Cell of interest centered in the field; peripheral blood film
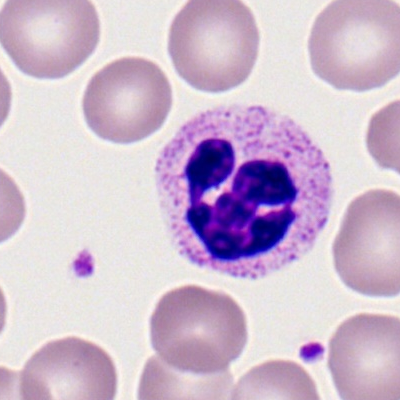 Morphology → neutrophil (segmented).